Bone marrow smear. May-Grünwald-Giemsa stain.
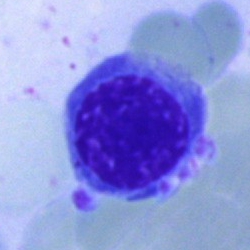

The cell type is erythroblast.